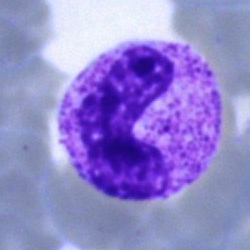 Classification: neutrophil (band).